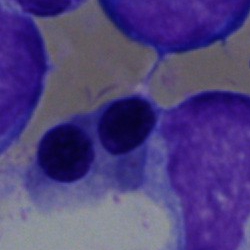Bone marrow smear showing a nucleated red cell.